Bone marrow smear; 250 by 250 pixels; cropped around one cell: 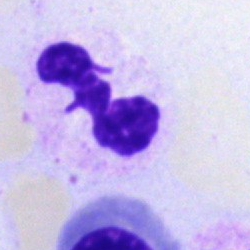
Impression — neutrophil (segmented).